40× objective, oil immersion. Bone marrow smear:
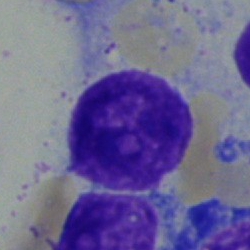

This is a lymphocyte.